May-Grünwald-Giemsa stain · image size 250×250 · bone marrow aspirate smear:
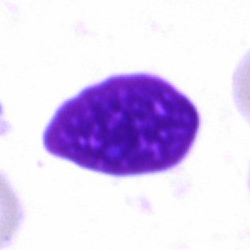 Classification: artifact.